Bone marrow aspirate smear: 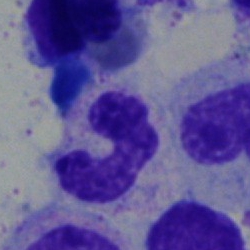 The classification is stab cell.